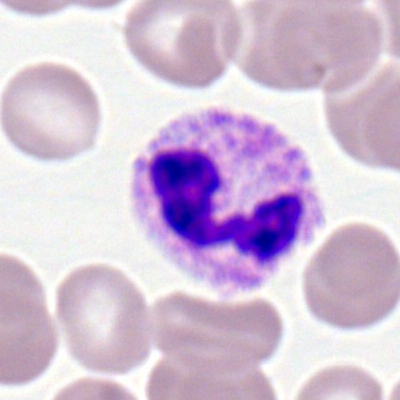
A segmented neutrophil on a peripheral blood smear.